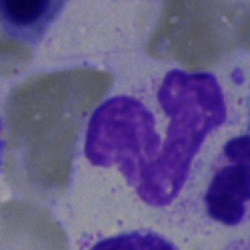

Single-cell crop from a bone marrow smear: neutrophil (segmented).